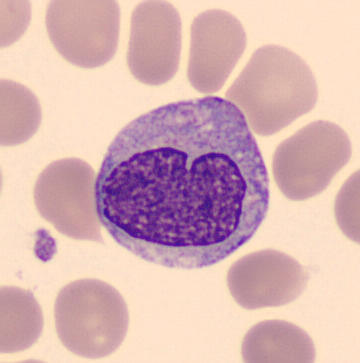

Specimen: peripheral blood smear.
Morphological class: monocyte.